Bone marrow smear.
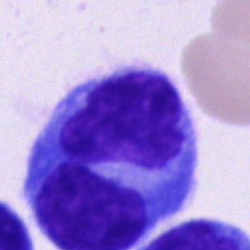Morphology → plasma cell.